Bone marrow smear: 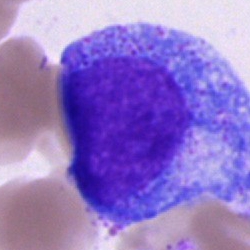Morphology — progranulocyte.